Brightfield microscopy, 40× oil immersion · bone marrow smear:
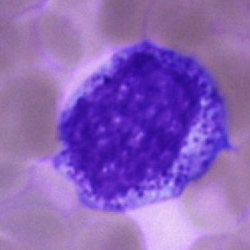 The classification is promyelocyte.